Peripheral blood film · 400 by 400 pixels · Romanowsky-stained — 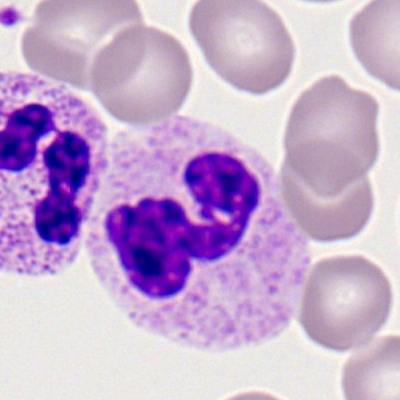 {"cell_type": "segmented neutrophil", "lineage": "myeloid"}